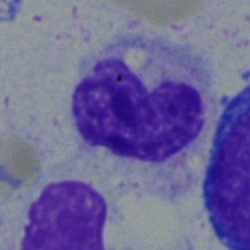Q: Which cell type is shown here?
A: Monocyte.